MGG-stained; bone marrow aspirate smear: 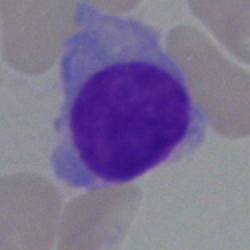

Specimen: bone marrow smear.
Morphological class: plasma cell.
Lineage: lymphoid.